Bone marrow aspirate smear: 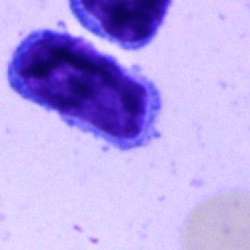 Cell type = lymphocyte.